250 by 250 pixels. Bone marrow smear: 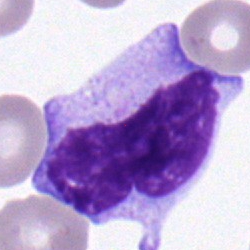
Impression → metamyelocyte.